Bone marrow aspirate smear; May-Grünwald-Giemsa/Pappenheim stain: 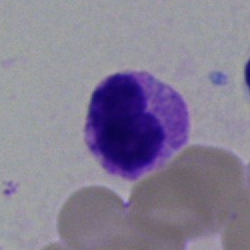 Specimen: bone marrow smear.
Cell: basophil.